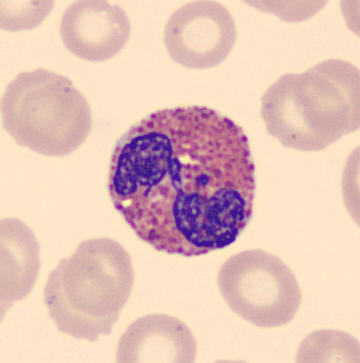 Specimen: peripheral blood film.
Cell type: eosinophil.
Lineage: myeloid.